Bone marrow smear:
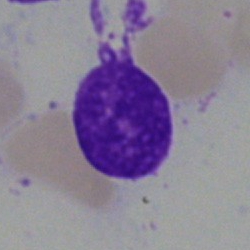
{"cell_type": "artefact"}